Bone marrow aspirate smear:
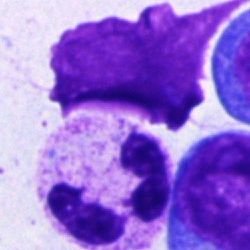

Specimen: bone marrow smear.
Cell: polymorphonuclear neutrophil.
Lineage: myeloid.